Bone marrow aspirate smear · 40× objective, oil immersion: 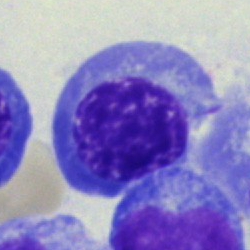 Cell type = normoblast.